Bone marrow smear:
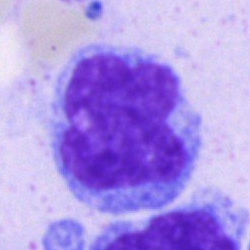
This is a monocyte.